Bone marrow smear.
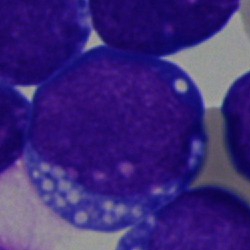

The cell shown is a blast.